100× objective, oil immersion · peripheral blood smear.
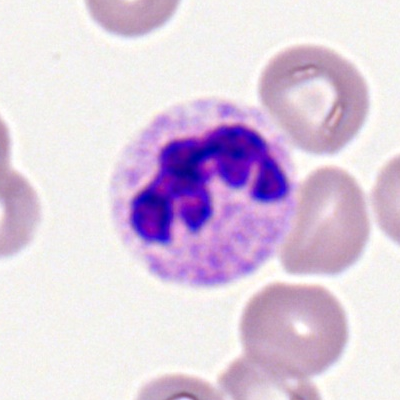

Polymorphonuclear neutrophil.